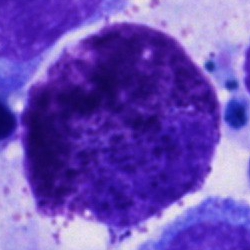Q: What is shown here?
A: Other cell.